Bone marrow aspirate smear
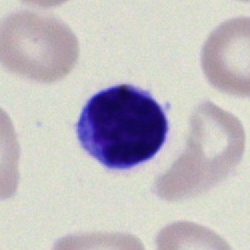 Q: Identify the cell.
A: It is a lymphocyte.